Bone marrow aspirate smear:
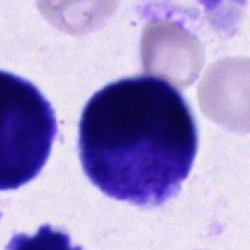An unidentifiable cell.